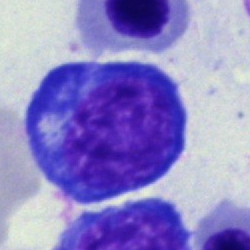
Specimen: bone marrow smear.
Cell type: nucleated red blood cell.
Lineage: erythroid.